Bone marrow aspirate smear:
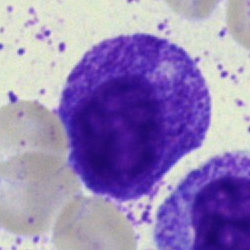

{"cell_type": "myelocyte"}